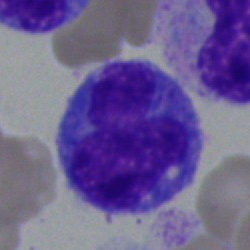
Cell: monocyte.